Bone marrow smear.
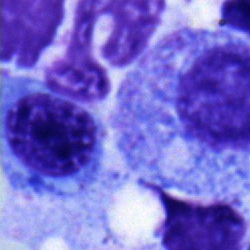 Impression → nucleated red blood cell.